Bone marrow aspirate smear · cell of interest centered in the field
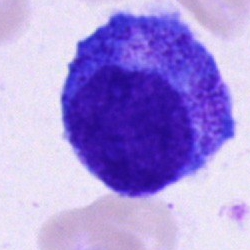
Specimen: bone marrow smear.
Cell type: progranulocyte.
Lineage: myeloid.